Bone marrow smear. Brightfield, 40× oil-immersion objective — 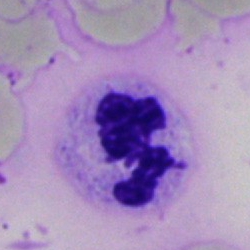
Cell type — segmented neutrophil.